Bone marrow smear:
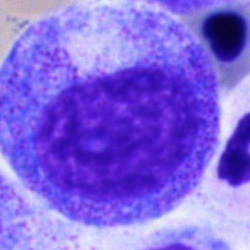 Cell type — promyelocyte.